Bone marrow aspirate smear:
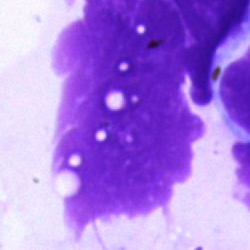

The morphological class is artifact.